Peripheral blood smear.
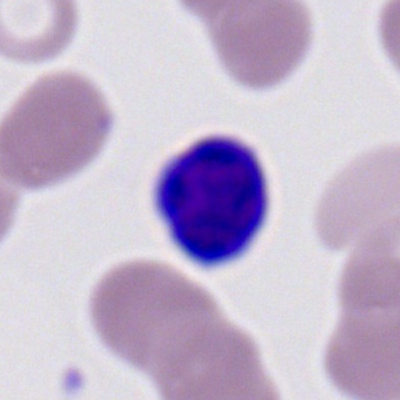
Q: Identify the cell.
A: It is a lymphocyte.